Single-cell crop; bone marrow aspirate smear.
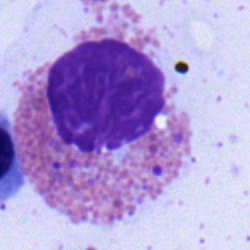Classification = eosinophilic granulocyte.